Bone marrow aspirate smear — 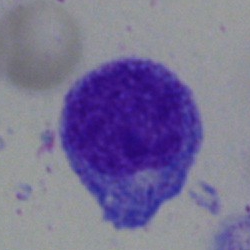
Specimen: bone marrow smear.
Morphological class: promyelocyte.
Lineage: myeloid.